Bone marrow aspirate smear · May-Grünwald-Giemsa/Pappenheim stain · 250×250 px
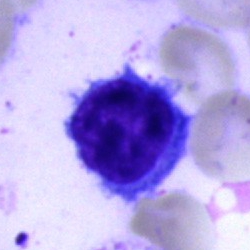
The cell is lymphocyte.